Field centered on one cell; bone marrow aspirate smear: 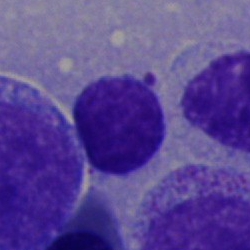 Q: What is the morphological classification of this cell?
A: Lymphocyte.